Brightfield, 40× oil-immersion objective; bone marrow aspirate smear; single-cell crop — 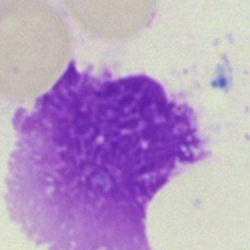

Q: What is shown here?
A: Artifact.